Brightfield microscopy, 40× oil immersion. Pappenheim-stained. Bone marrow smear: 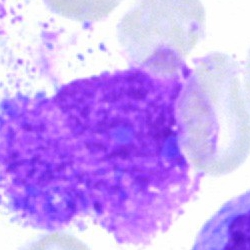
Specimen: bone marrow smear.
Classification: artefact.